Peripheral blood smear:
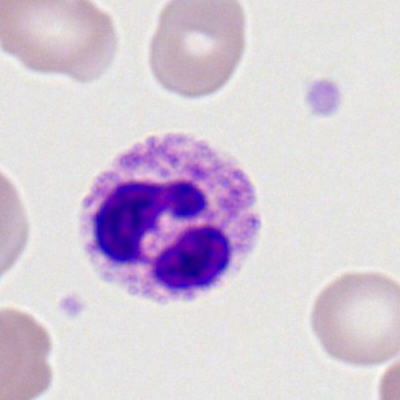 Specimen: peripheral blood film.
Classification: neutrophil (segmented).
Lineage: myeloid.